May-Grünwald-Giemsa stain. Bone marrow aspirate smear: 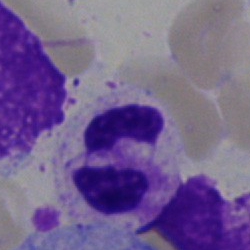

Showing a polymorphonuclear neutrophil.